Bone marrow smear. MGG-stained: 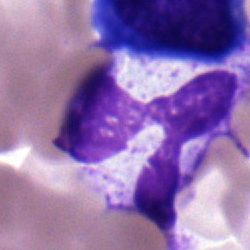

Morphology — monocyte.